Bone marrow aspirate smear. 250 by 250 pixels — 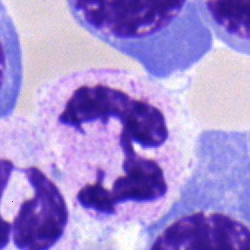
The morphological class is neutrophil (segmented).